Bone marrow aspirate smear.
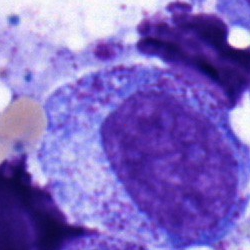
Morphology consistent with a promyelocyte.